Bone marrow aspirate smear.
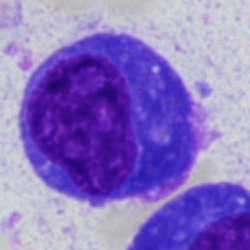

Impression → plasma cell.